Bone marrow aspirate smear: 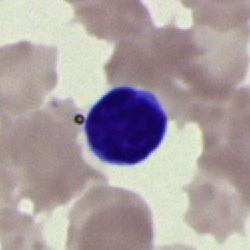
Lymphocyte.